Peripheral blood film: 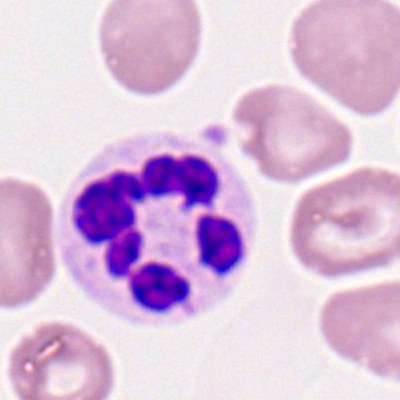 Morphology → polymorphonuclear neutrophil.